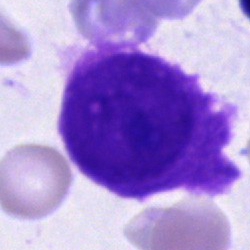 Cell type — plasma cell.